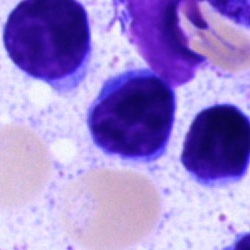

The morphological class is lymphocyte.